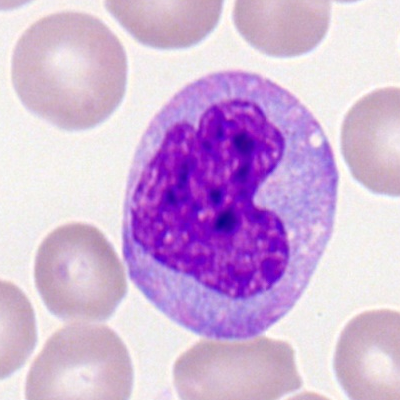 Morphology → monocyte.